40× oil immersion. Bone marrow aspirate smear.
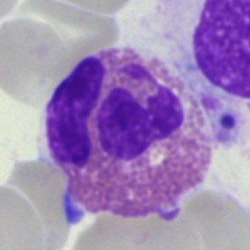Cell type = eosinophil.